Bone marrow aspirate smear — 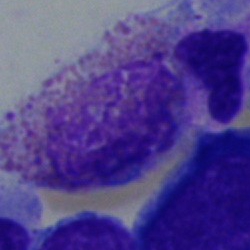
Morphological class = eosinophilic granulocyte.